Single-cell crop. Bone marrow aspirate smear: 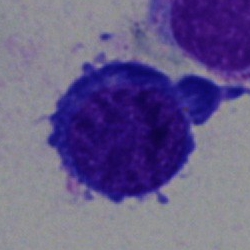Specimen: bone marrow aspirate smear.
Cell type: erythroblast.
Lineage: erythroid.